Bone marrow smear.
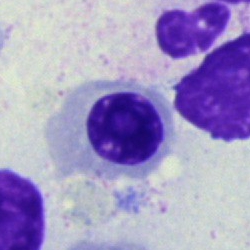

The cell shown is a normoblast.